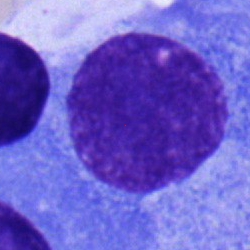

Q: What type of cell is this?
A: This is a plasma cell.